Bone marrow aspirate smear
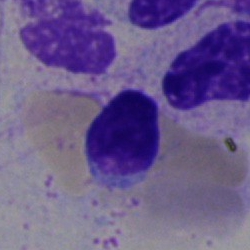The cell shown is a lymphocyte.